Bone marrow smear.
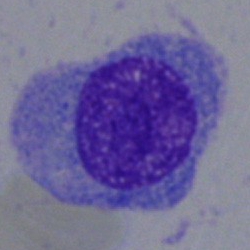 Q: What is shown here?
A: Plasma cell.